Bone marrow smear; brightfield, 40× oil-immersion objective
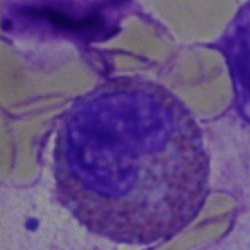
Showing an eosinophilic granulocyte.